MGG-stained; bone marrow smear.
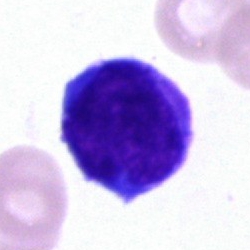
Q: What cell is this?
A: Blast.